Bone marrow smear.
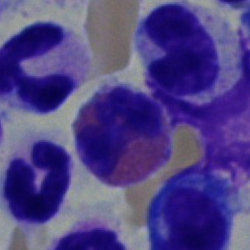
Specimen: bone marrow aspirate smear.
Cell type: eosinophil.